40× objective, oil immersion. Bone marrow aspirate smear.
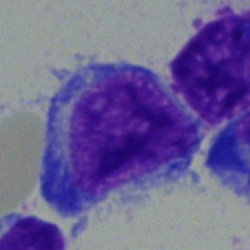
The cell shown is a pronormoblast.